Bone marrow aspirate smear · field centered on one cell · May-Grünwald-Giemsa/Pappenheim stain: 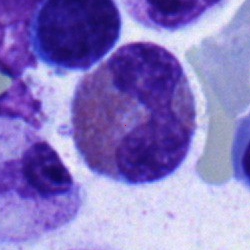
Specimen: bone marrow aspirate smear.
Morphological class: eosinophilic granulocyte.
Lineage: myeloid.